Brightfield, 40× oil-immersion objective. Cropped around one cell. Bone marrow smear:
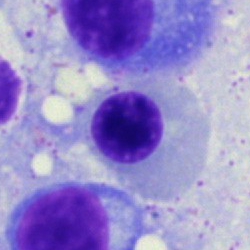Q: What is the morphological classification of this cell?
A: A nucleated red cell.